Bone marrow smear: 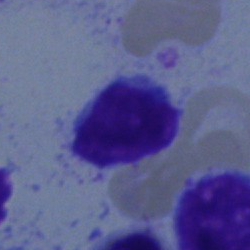

The cell shown is a lymphocyte.